Bone marrow smear · cropped around one cell — 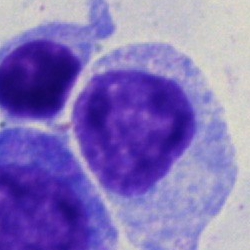
Cell = myelocyte.